Image size 360×363 · peripheral blood smear · MGG stain
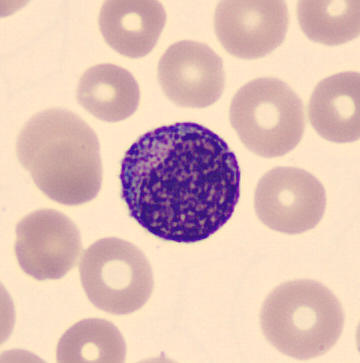 Showing a myelocyte.